Bone marrow aspirate smear — 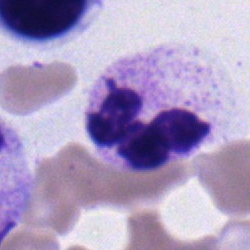 Q: What is shown here?
A: Normoblast.